Bone marrow aspirate smear · 250×250 px:
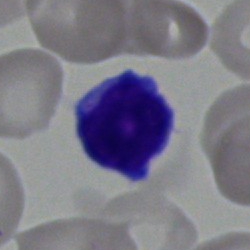
Lymphocyte.